Bone marrow smear — 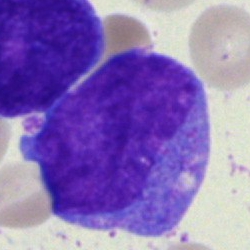Morphology — blast cell.